Image size 250×250 · bone marrow smear
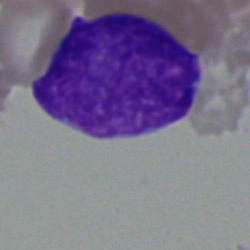 {"cell_type": "blast cell"}